Brightfield microscopy, 40× oil immersion; bone marrow aspirate smear; single-cell crop:
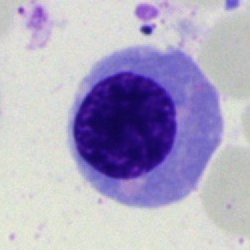
Specimen: bone marrow aspirate smear.
Cell: nucleated red blood cell.
Lineage: erythroid.